Bone marrow aspirate smear: 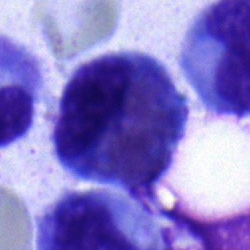 An eosinophil.